400×400; peripheral blood smear — 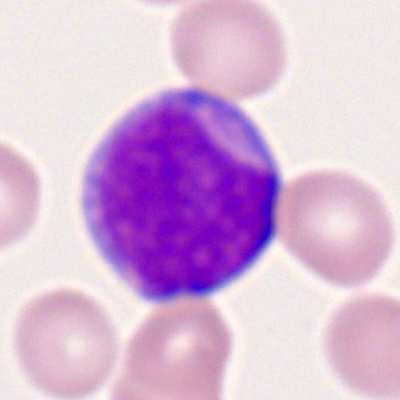This is a myeloblast.